Bone marrow aspirate smear
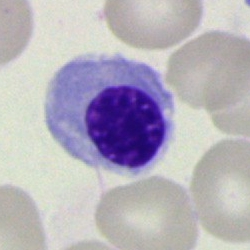

The cell is nucleated red cell.